Bone marrow smear:
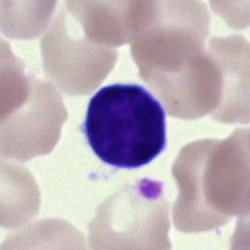The classification is lymphocyte.